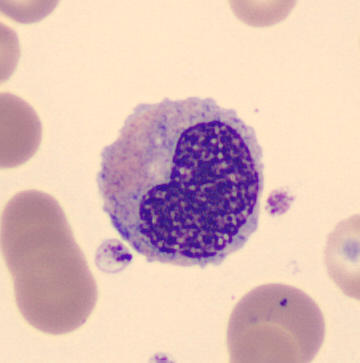
Cell = metamyelocyte.

MGG-stained · CellaVision DM96 · peripheral blood film.